Bone marrow aspirate smear. 250×250
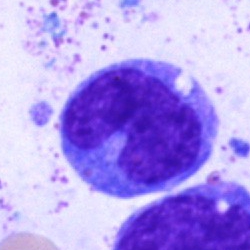 {"cell_type": "monocyte", "lineage": "myeloid"}